Peripheral blood smear: 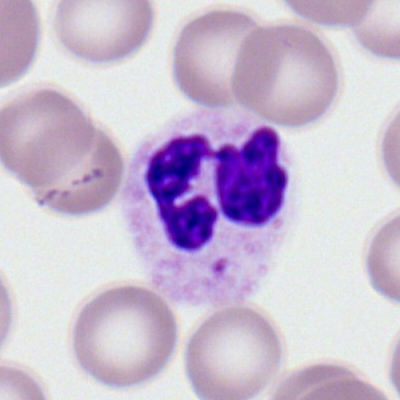

Morphological class = polymorphonuclear neutrophil.